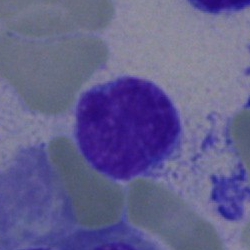 The morphological class is lymphocyte.